Bone marrow smear — 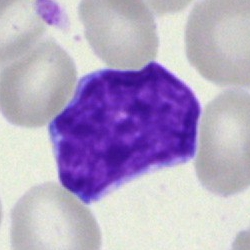 {"cell_type": "blast cell"}